Brightfield microscopy, 40× oil immersion. May-Grünwald-Giemsa/Pappenheim stain. Bone marrow smear.
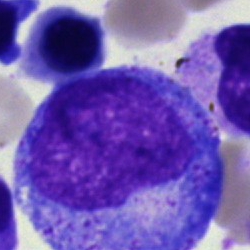
Q: Which cell type is shown here?
A: This is a progranulocyte.